Bone marrow smear: 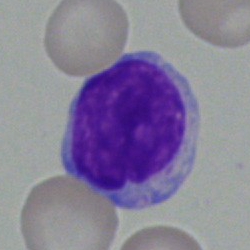

Morphology consistent with a lymphocyte.